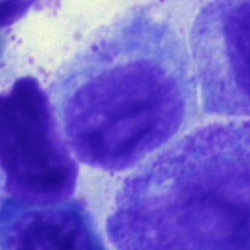
Q: What type of cell is this?
A: It is a lymphocyte.